250×250 px; cell of interest centered in the field; bone marrow smear.
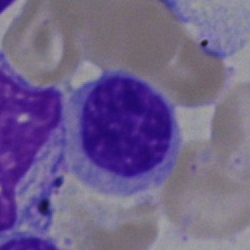A lymphocyte.